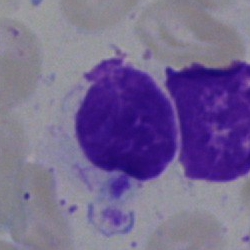 The morphological class is artifact.